Bone marrow aspirate smear — 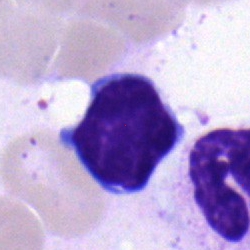Lymphocyte.